Peripheral blood film
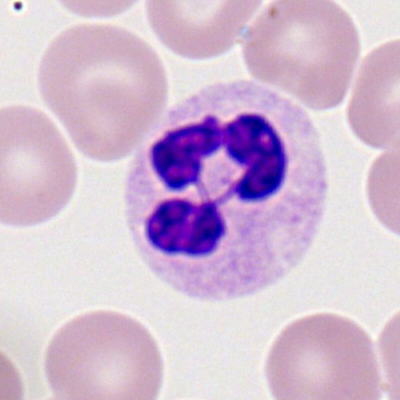

Cell type = segmented neutrophil.